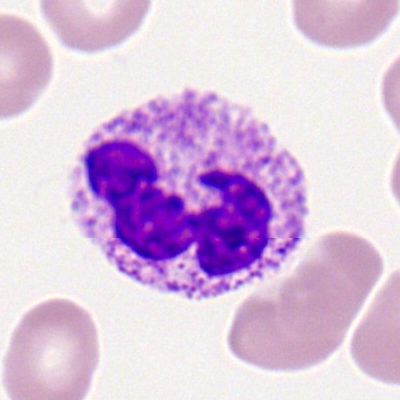

The cell shown is a segmented neutrophil.